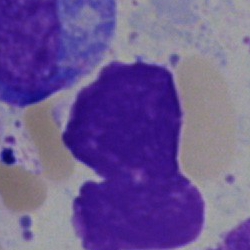 An artefact on a bone marrow smear.